Bone marrow smear: 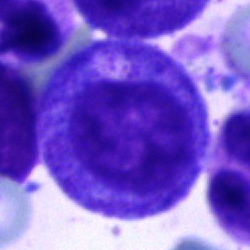

Classification = myelocyte.